Bone marrow smear — 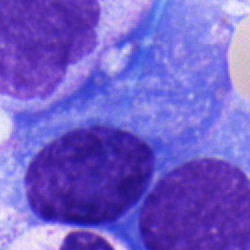
Impression — plasma cell.